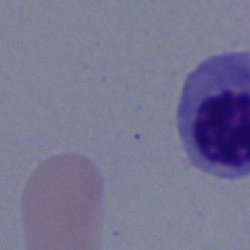
Specimen: bone marrow smear.
Cell type: artefact.